Bone marrow smear · brightfield, 40× oil-immersion objective.
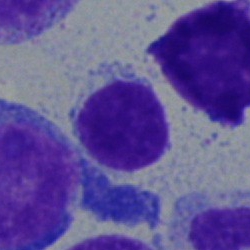Showing a lymphocyte.